Bone marrow aspirate smear · brightfield microscopy, 40× oil immersion.
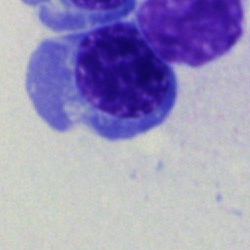
Specimen: bone marrow aspirate smear.
Classification: normoblast.
Lineage: erythroid.